Bone marrow aspirate smear: 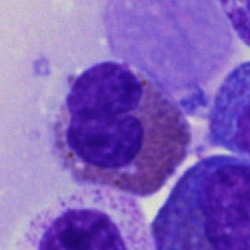

Specimen: bone marrow smear.
Cell type: eosinophilic granulocyte.